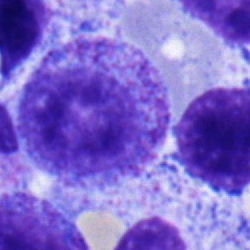
Q: Which cell type is shown here?
A: A myelocyte.